Bone marrow smear
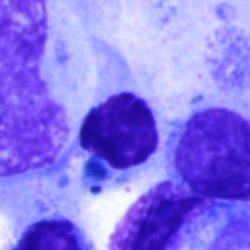
Specimen: bone marrow aspirate smear.
Morphological class: artifact.